Bone marrow aspirate smear · 40× objective, oil immersion: 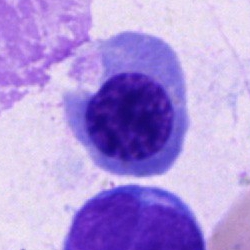

Cell type — erythroblast.